Bone marrow aspirate smear: 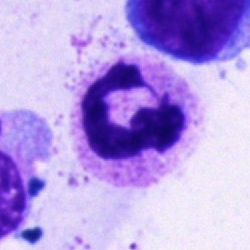Segmented neutrophil.